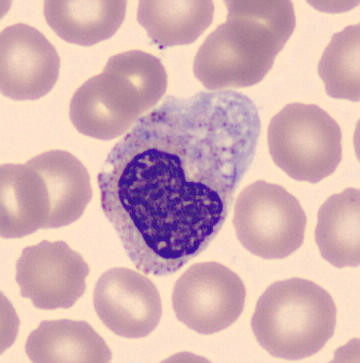
Morphology consistent with a metamyelocyte.